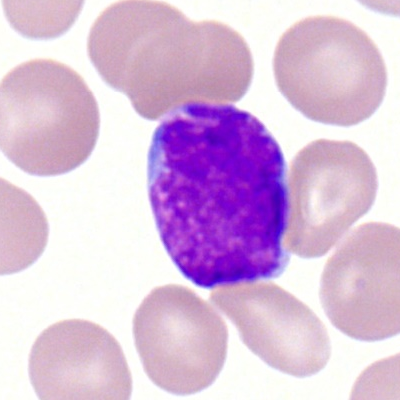Cell = myeloblast.